May-Grünwald-Giemsa/Pappenheim stain. Bone marrow aspirate smear — 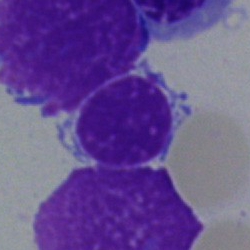This is a lymphocyte.